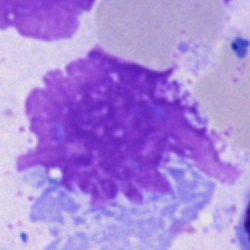

Bone marrow aspirate smear, cell at the center — artefact.